Pappenheim-stained. Bone marrow smear: 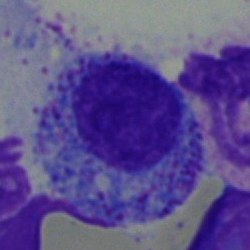
Q: What is the morphological classification of this cell?
A: Myelocyte.